Cropped around one cell; bone marrow aspirate smear — 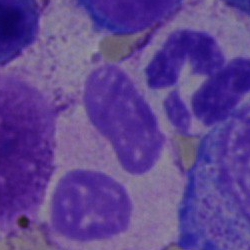
Morphology consistent with a segmented neutrophil.